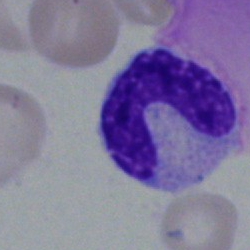Classification: band-form neutrophil.